Bone marrow smear:
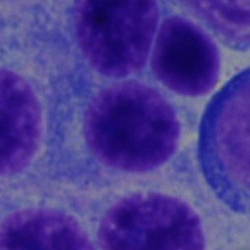

Morphological class: plasma cell.